Field centered on one cell · brightfield microscopy, 40× oil immersion · bone marrow smear.
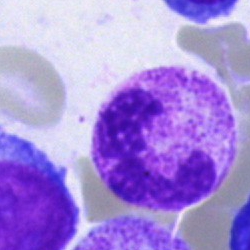
Morphology — polymorphonuclear neutrophil.